Bone marrow aspirate smear. 250×250 px.
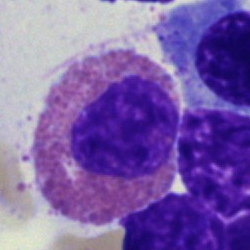 Morphology consistent with an eosinophilic granulocyte.